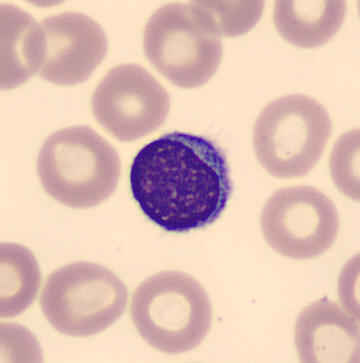Q: What is shown here?
A: A lymphocyte. Preparation: MGG-stained. Peripheral blood smear.